Bone marrow aspirate smear — 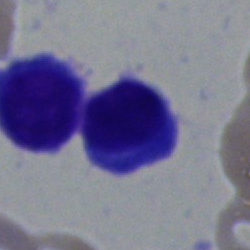 Morphology consistent with a lymphocyte.